Field centered on one cell. Bone marrow aspirate smear. May-Grünwald-Giemsa/Pappenheim stain — 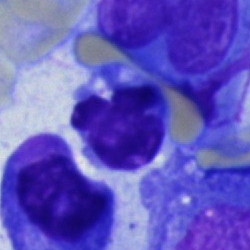Morphology → lymphocyte.